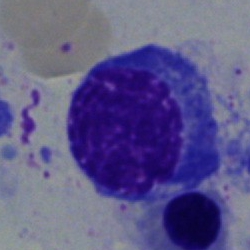 Q: What is shown here?
A: This is a plasmacyte.